Bone marrow smear
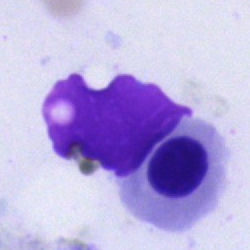
Specimen: bone marrow smear.
Cell type: nucleated red cell.
Lineage: erythroid.